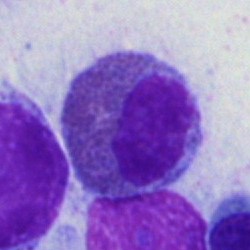

Q: What is shown here?
A: It is an eosinophil.